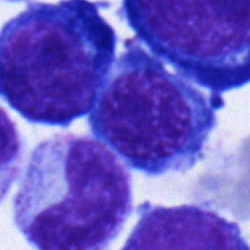The cell is nucleated red cell.